Bone marrow smear.
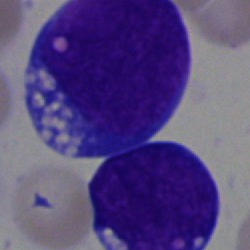

A blast cell.